Bone marrow aspirate smear:
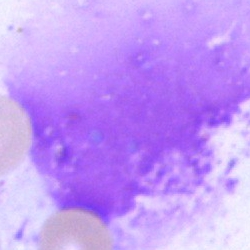
Morphological class: artifact.